May-Grünwald-Giemsa/Pappenheim stain · single-cell crop · bone marrow smear — 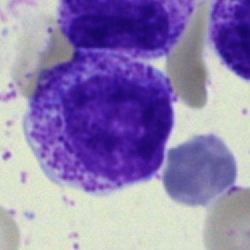 Morphology — myelocyte.